Bone marrow smear; 250×250 px:
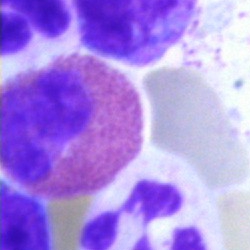
Cell at the center identified as an eosinophil.